Bone marrow smear: 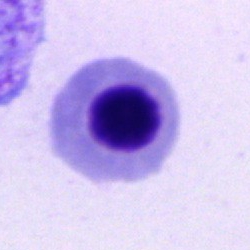

Specimen: bone marrow smear.
Classification: nucleated red blood cell.